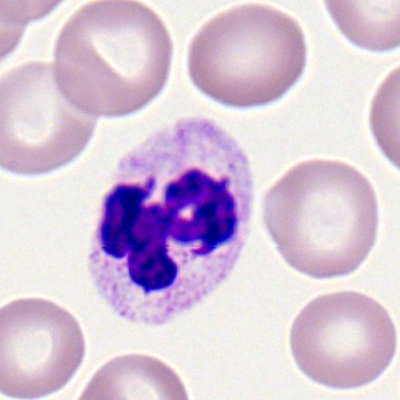
The cell shown is a segmented neutrophil.